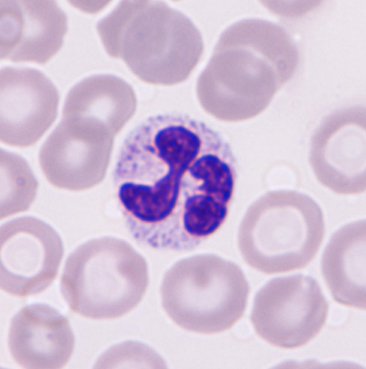

The classification is neutrophilic granulocyte.